Bone marrow smear.
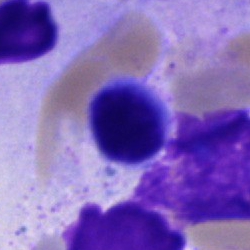
Morphology consistent with a lymphocyte.